Bone marrow smear — 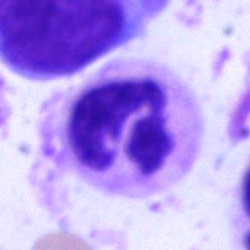Showing a neutrophil (segmented).